Bone marrow smear:
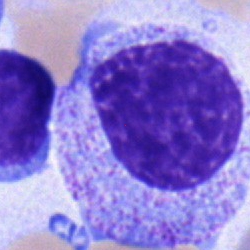The cell shown is a myelocyte.